Bone marrow aspirate smear.
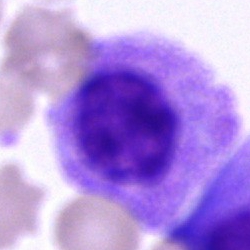
Unidentifiable cell.